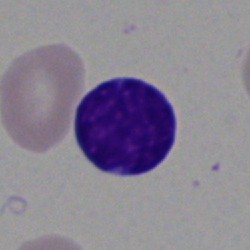

Bone marrow smear showing a blast cell.